Bone marrow aspirate smear
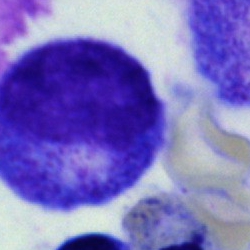 Specimen: bone marrow smear.
Cell: progranulocyte.
Lineage: myeloid.